Bone marrow smear; cropped around one cell: 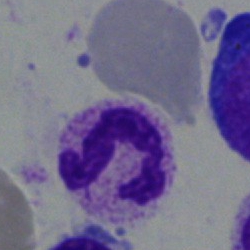 Morphology → segmented neutrophil.